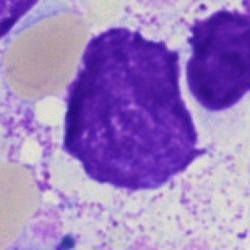Q: What is shown here?
A: It is an artefact.